Bone marrow smear — 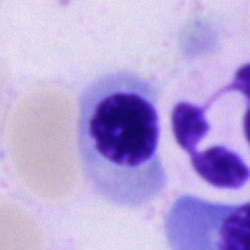

{"cell_type": "erythroblast"}